250 by 250 pixels; bone marrow smear — 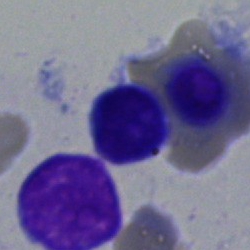The classification is lymphocyte.